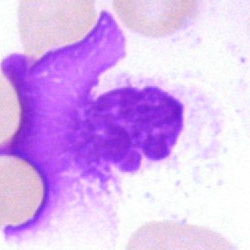Morphology → artifact.